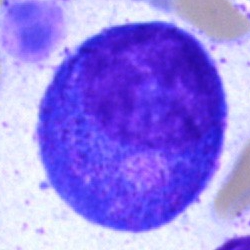

Bone marrow smear showing a progranulocyte.